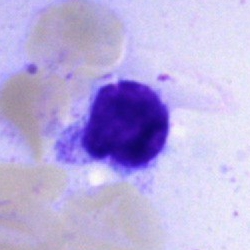
The cell shown is a lymphocyte.